Bone marrow smear:
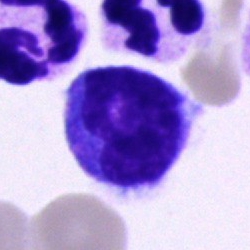

This is a monocyte.